Bone marrow aspirate smear. Field centered on one cell: 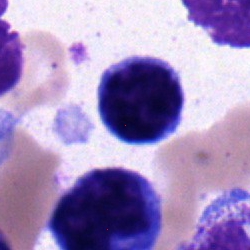

Q: Identify the cell.
A: It is a lymphocyte.